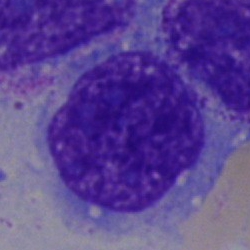Q: What is shown here?
A: It is a blast.